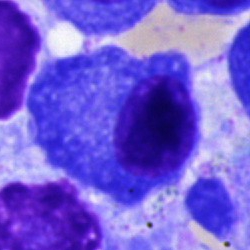The cell shown is a plasmacyte.